Bone marrow smear.
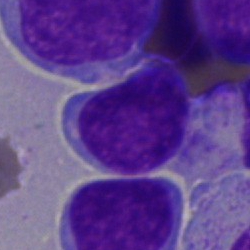Specimen: bone marrow smear.
Cell: lymphocyte.
Lineage: lymphoid.